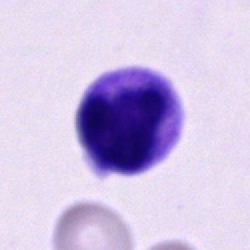
Cell type = segmented neutrophil.